Bone marrow smear
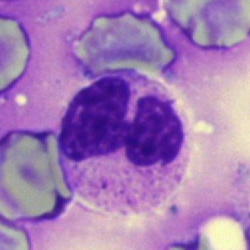
Morphology — polymorphonuclear neutrophil.